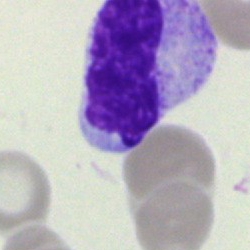 Q: What is shown here?
A: Unidentifiable cell.